Bone marrow smear.
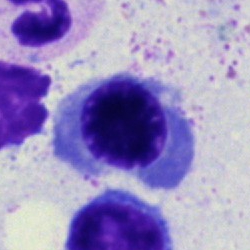

Impression — nucleated red cell.